Peripheral blood film. Cell of interest centered in the field. Image size 360×363.
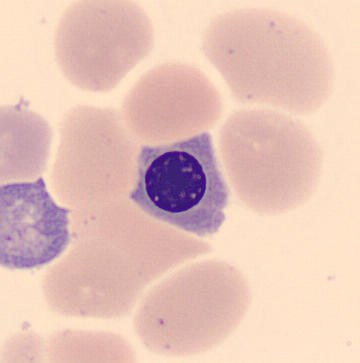
Morphology consistent with a nucleated red cell.